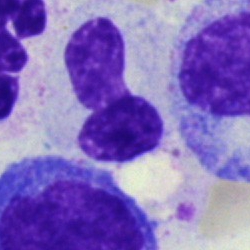

A polymorphonuclear neutrophil.